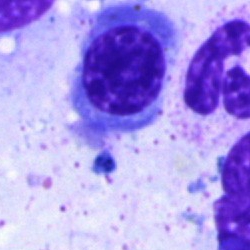 {"cell_type": "nucleated red blood cell"}